250×250. Field centered on one cell. Bone marrow smear — 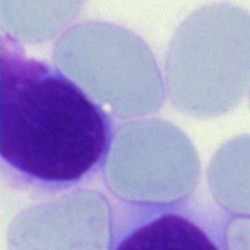An artefact.